Bone marrow aspirate smear
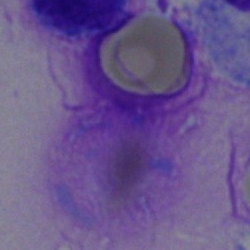
{"cell_type": "artefact"}